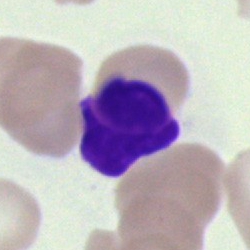

Morphology consistent with an artifact.